Bone marrow smear; brightfield microscopy, 40× oil immersion
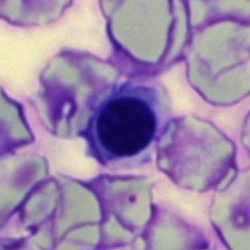Impression → erythroblast.